MGG-stained; bone marrow smear:
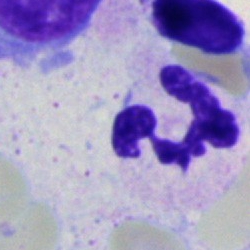
This is a polymorphonuclear neutrophil.